Bone marrow aspirate smear.
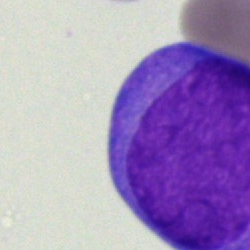 Impression → blast.